Bone marrow smear; single-cell crop
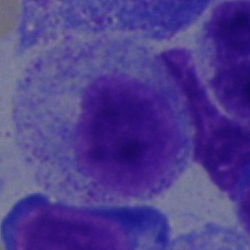Showing a myelocyte.